Bone marrow smear
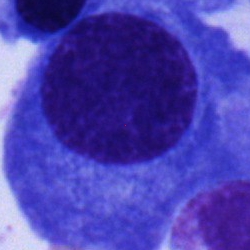

Q: What is the morphological classification of this cell?
A: It is a plasma cell.